Bone marrow aspirate smear: 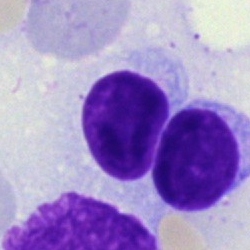
Morphological class = lymphocyte.